Bone marrow aspirate smear
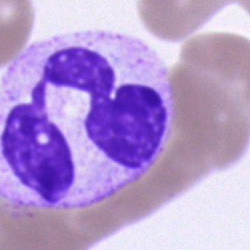
Impression → neutrophil (segmented).